250 by 250 pixels. Bone marrow smear
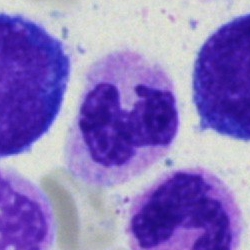Q: What is the morphological classification of this cell?
A: Polymorphonuclear neutrophil.